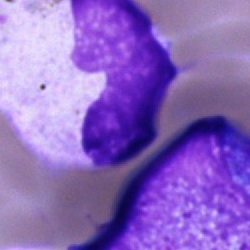

An unidentifiable cell.